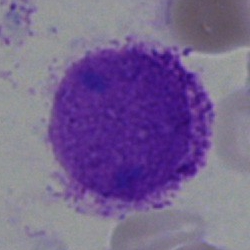

Q: What is shown here?
A: It is an artifact.